Bone marrow aspirate smear:
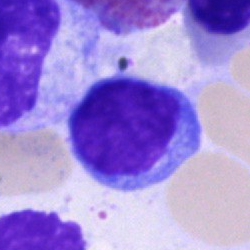 A lymphocyte.